40× oil immersion; bone marrow aspirate smear — 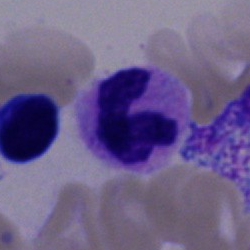

Cell = neutrophil (segmented).